Peripheral blood smear; 400×400 px
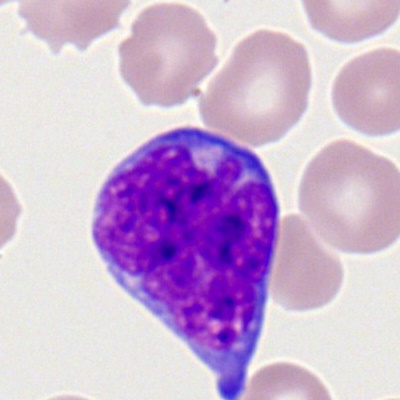Specimen: peripheral blood smear.
Morphological class: myeloblast.
Lineage: myeloid.